Bone marrow aspirate smear · 250×250 px
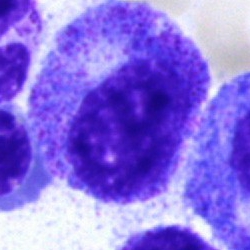
Showing a myelocyte.